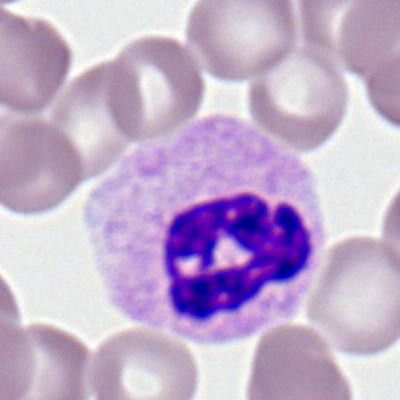
A segmented neutrophil on a peripheral blood smear.